Peripheral blood smear; cropped around one cell; M8 digital microscope (Precipoint), 100× oil immersion
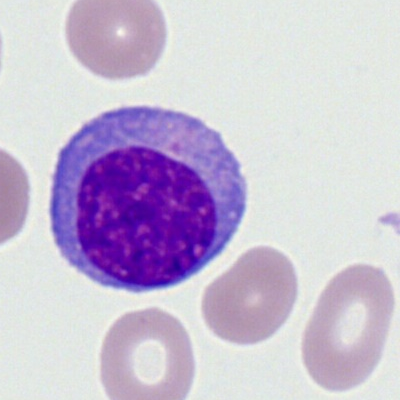 Specimen: peripheral blood smear.
Cell: lymphocyte.
Lineage: lymphoid.